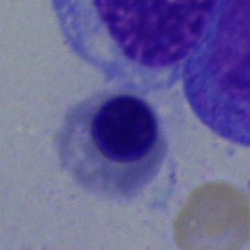
Morphological class — normoblast.